Cropped around one cell; bone marrow smear; 40× objective, oil immersion
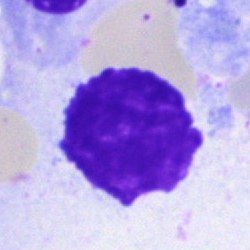

Specimen: bone marrow smear.
Cell: artefact.